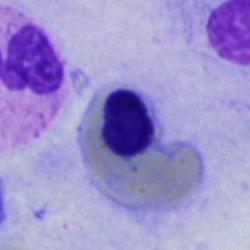{"cell_type": "erythroblast", "lineage": "erythroid"}